250 by 250 pixels · bone marrow aspirate smear · 40× objective, oil immersion — 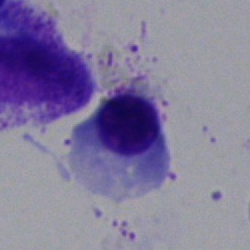Morphology consistent with a nucleated red blood cell.